Peripheral blood film — 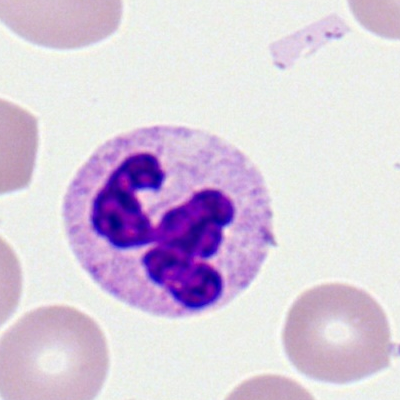 Morphology → segmented neutrophil.